Bone marrow aspirate smear.
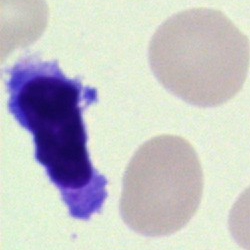
Showing an artefact.